Bone marrow aspirate smear
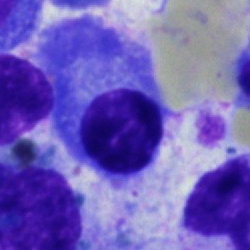 A plasmacyte.